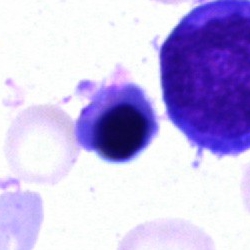The classification is normoblast.